Field centered on one cell; bone marrow smear; 40× oil immersion.
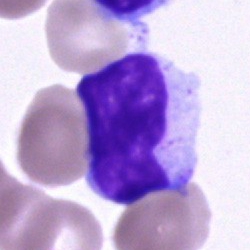Impression — unidentifiable cell.